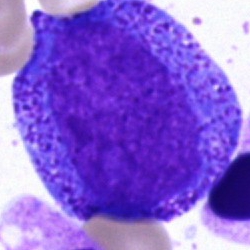Q: Which cell type is shown here?
A: This is a progranulocyte.